Bone marrow aspirate smear · brightfield microscopy, 40× oil immersion · May-Grünwald-Giemsa/Pappenheim stain
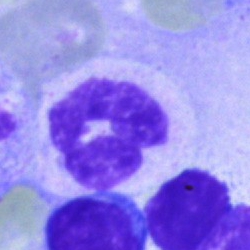

This is a segmented neutrophil.